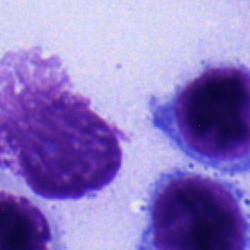 Cell at the center identified as a lymphocyte.